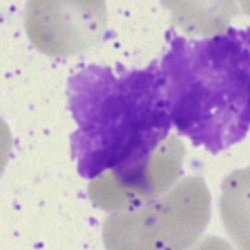 Classification — artefact.